Single-cell crop · bone marrow aspirate smear · 250×250: 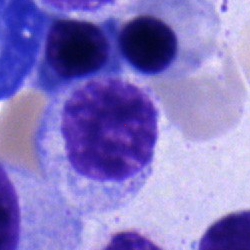 Showing a myelocyte.